Bone marrow aspirate smear; brightfield microscopy, 40× oil immersion
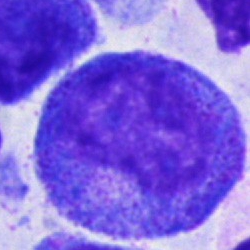

Cell: promyelocyte.